May-Grünwald-Giemsa stain. Bone marrow smear. 250×250 px
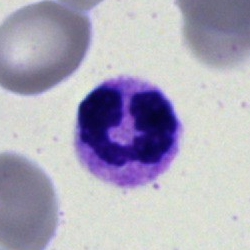

Q: What is the morphological classification of this cell?
A: Segmented neutrophil.